Bone marrow smear; 250×250 — 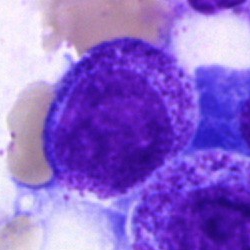
Showing a myelocyte.